Bone marrow smear
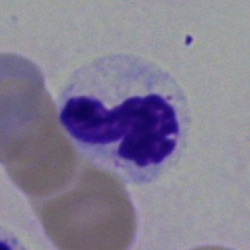

Specimen: bone marrow aspirate smear.
Classification: neutrophil (segmented).